Bone marrow smear:
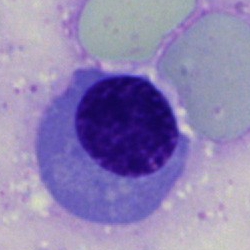

Classification = nucleated red blood cell.